Field centered on one cell. Bone marrow smear:
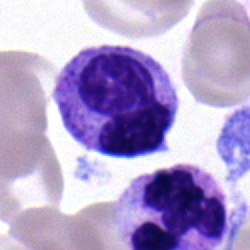

Cell — monocyte.